Bone marrow aspirate smear · brightfield, 40× oil-immersion objective: 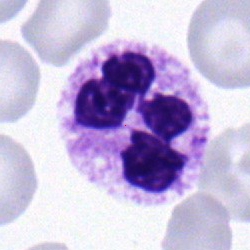 Showing a neutrophil (segmented).